Bone marrow smear — 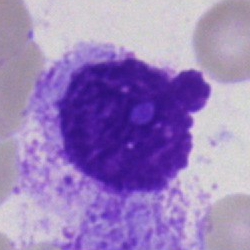 Morphological class: artifact.